Bone marrow smear · 250 by 250 pixels · cropped around one cell — 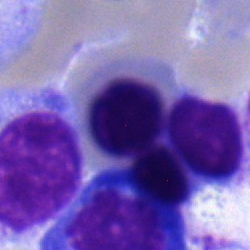
Q: Identify the cell.
A: It is a nucleated red blood cell.